Bone marrow smear.
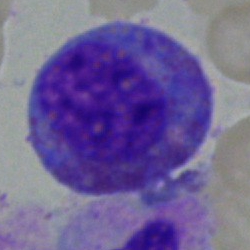 Impression — eosinophil.